Bone marrow aspirate smear — 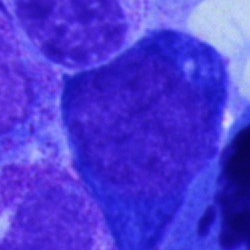 A blast.